CellaVision DM96 · image size 360×363 · peripheral blood film.
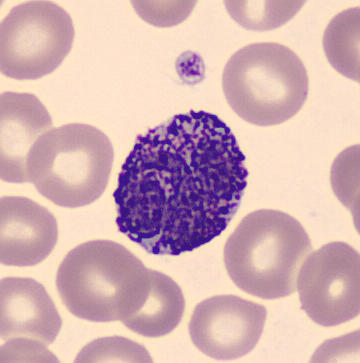

The cell shown is a basophil.